Bone marrow aspirate smear; single-cell crop; 40× objective, oil immersion:
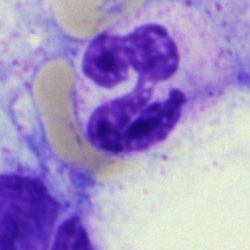

Impression → segmented neutrophil.